Bone marrow smear
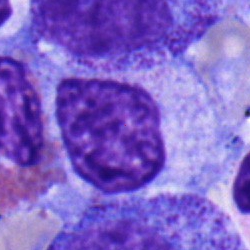Q: What type of cell is this?
A: A myelocyte.